Peripheral blood smear — 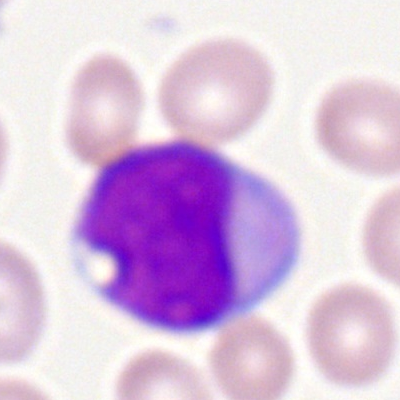The cell shown is a myeloblast.